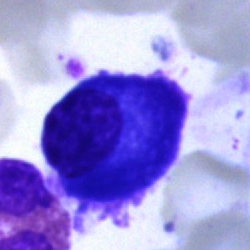 Bone marrow smear showing a plasmacyte.